Bone marrow aspirate smear · brightfield microscopy, 40× oil immersion
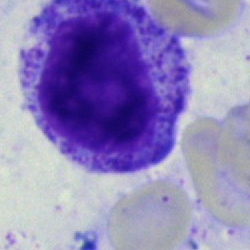The cell shown is a myelocyte.